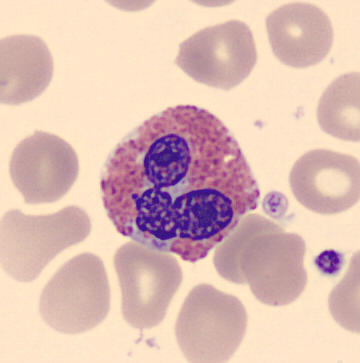Preparation: Peripheral blood smear. Q: What is shown here?
A: This is an eosinophilic granulocyte.